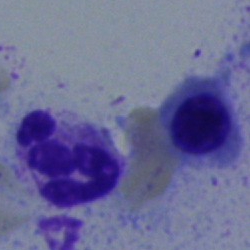 Cell at the center identified as a polymorphonuclear neutrophil.